Bone marrow aspirate smear; field centered on one cell — 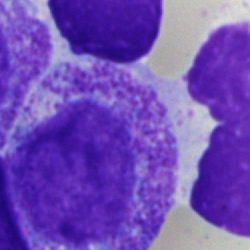

Myelocyte.